Brightfield, 40× oil-immersion objective. Bone marrow smear — 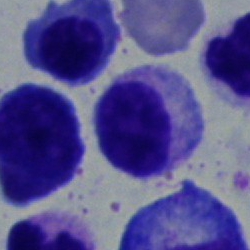
Showing a myelocyte.